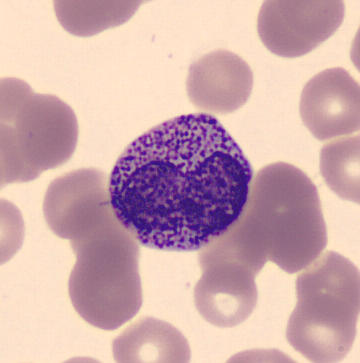
Morphological class = metamyelocyte.
Peripheral blood film. Field centered on one cell.